Cropped around one cell · bone marrow smear — 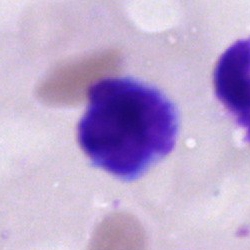

Cell at the center identified as a lymphocyte.